Brightfield, 40× oil-immersion objective · bone marrow aspirate smear: 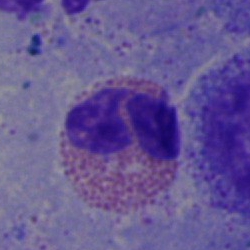
Morphology — eosinophil.